Cropped around one cell; bone marrow aspirate smear; brightfield microscopy, 40× oil immersion
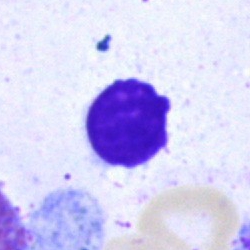
Cell — artifact.